Peripheral blood film.
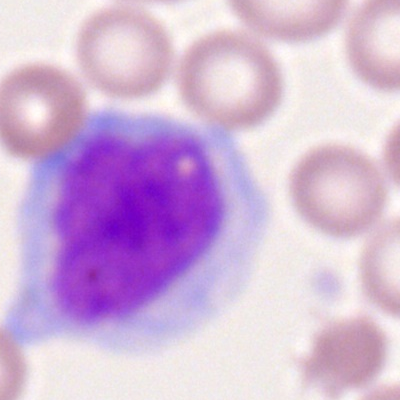

{"cell_type": "monocyte", "lineage": "myeloid"}